Bone marrow aspirate smear; 40× objective, oil immersion: 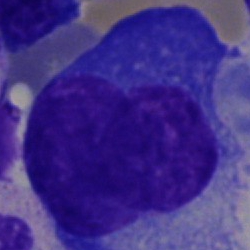

Impression → plasmacyte.